Field centered on one cell · bone marrow smear:
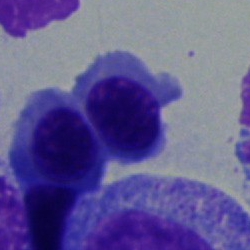 Q: What type of cell is this?
A: A nucleated red blood cell.